MGG-stained · bone marrow aspirate smear · field centered on one cell
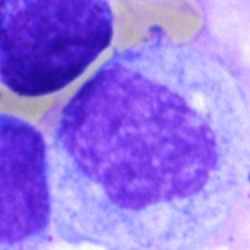

{"cell_type": "artifact"}